Bone marrow smear: 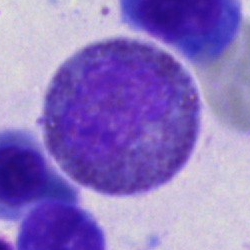

Cell at the center identified as an eosinophil.